Bone marrow aspirate smear — 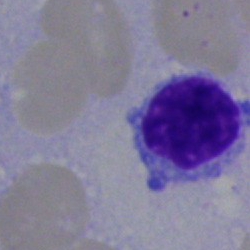

A normoblast.